Bone marrow aspirate smear; brightfield microscopy, 40× oil immersion
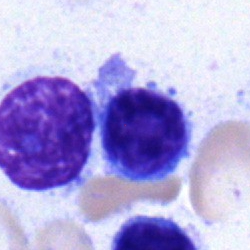

Showing a lymphocyte.